Bone marrow smear:
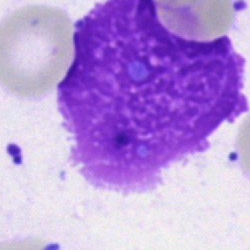

Showing an artefact.